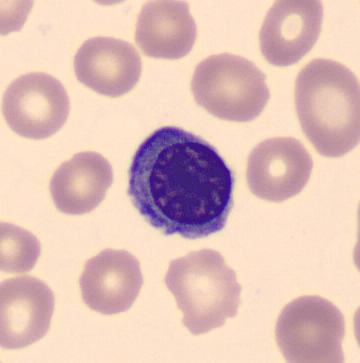
Q: What cell is this?
A: This is a nucleated red blood cell.
Peripheral blood film.